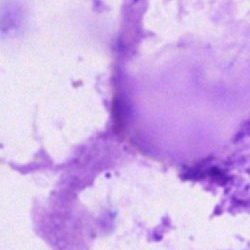
Bone marrow aspirate smear, cell at the center — artifact.